Bone marrow aspirate smear.
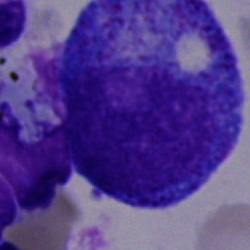{"cell_type": "promyelocyte", "lineage": "myeloid"}